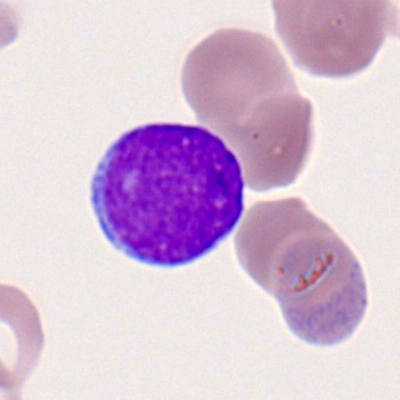
Q: What type of cell is this?
A: Myeloid blast.